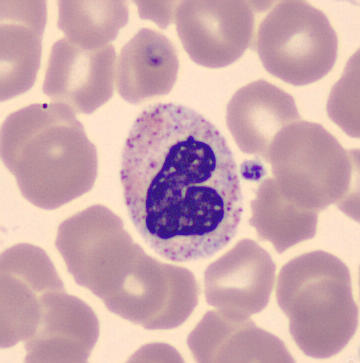

Showing a stab cell.